Single-cell crop · bone marrow smear:
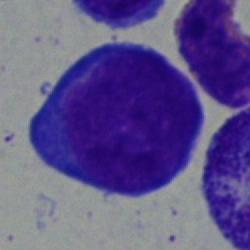 The morphological class is blast.